Bone marrow aspirate smear: 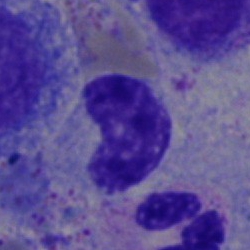Showing a band neutrophil.